Bone marrow smear: 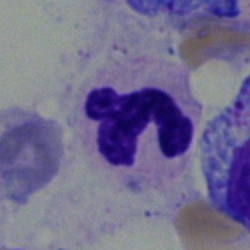The cell shown is a segmented neutrophil.